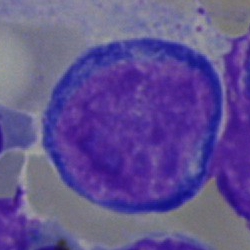 A pronormoblast on a bone marrow smear.